Bone marrow aspirate smear
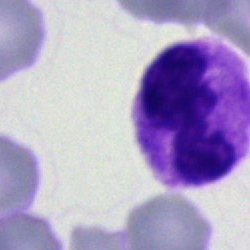

Cell at the center identified as a polymorphonuclear neutrophil.